Bone marrow smear
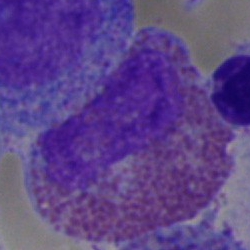
Q: Identify the cell.
A: It is an eosinophilic granulocyte.